Bone marrow aspirate smear: 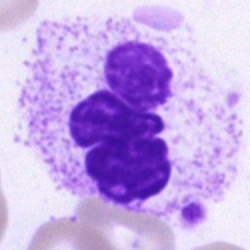

A segmented neutrophil.